Bone marrow aspirate smear.
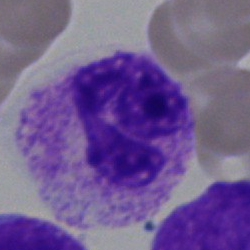Morphology — segmented neutrophil.